Peripheral blood smear · single-cell crop:
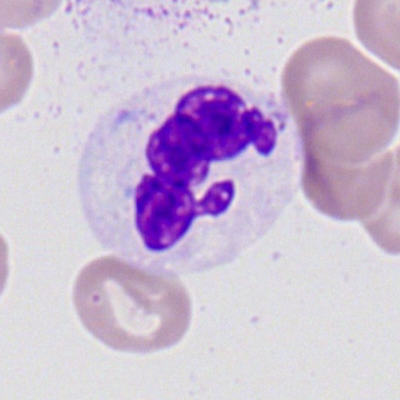
Specimen: peripheral blood film.
Cell: segmented neutrophil.